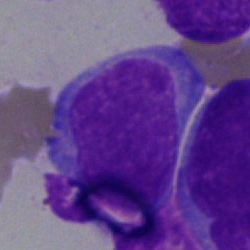
Showing a blast cell.